Bone marrow smear · 250×250:
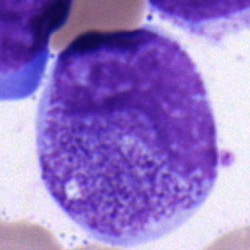 Cell: promyelocyte.